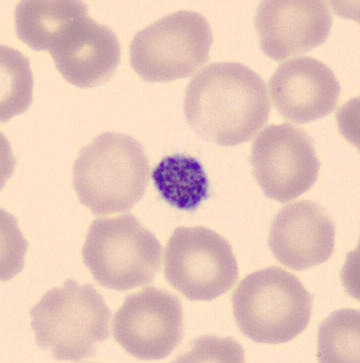 Image: Imaged on a CellaVision DM96 analyser; 360×363. Specimen: peripheral blood film.
Morphological class: platelet (thrombocyte).